MGG-stained · bone marrow smear: 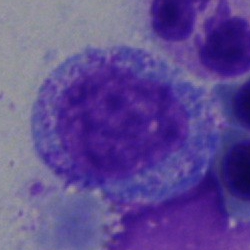Morphology consistent with a progranulocyte.